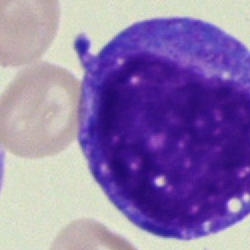
Specimen: bone marrow smear.
Classification: blast.